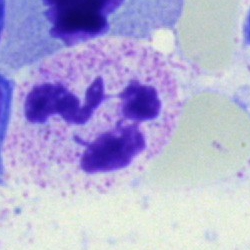
A polymorphonuclear neutrophil on a bone marrow smear.